Bone marrow smear
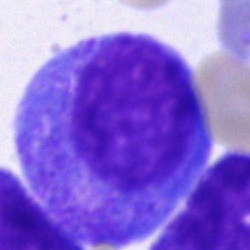
Cell: promyelocyte.